Bone marrow aspirate smear — 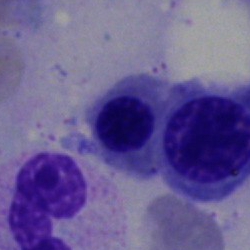
{"cell_type": "erythroblast"}